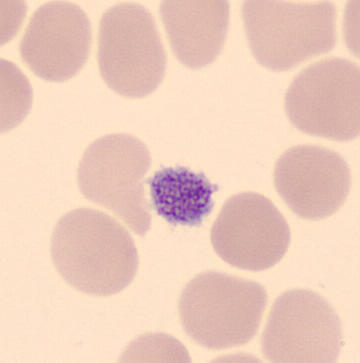 Cell type: thrombocyte.